Bone marrow aspirate smear — 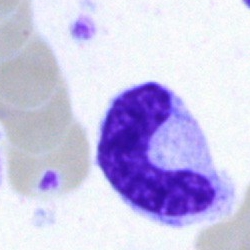 Impression — band-form neutrophil.